Peripheral blood smear. Cropped around one cell. CellaVision DM96 — 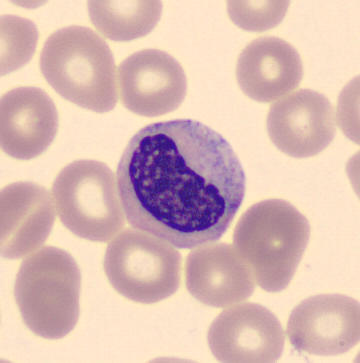 Classification: metamyelocyte.